Brightfield microscopy, 40× oil immersion. Bone marrow smear: 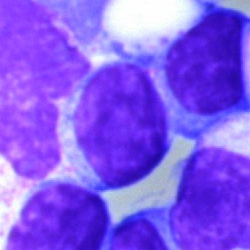 A lymphocyte.